Bone marrow smear: 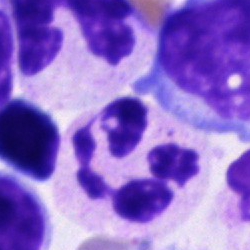Cell = neutrophil (segmented).